Bone marrow aspirate smear.
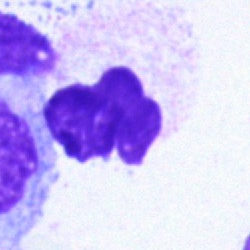 Q: What is shown here?
A: This is an artefact.